Bone marrow aspirate smear — 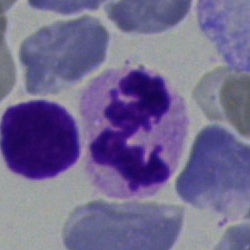Q: What is the morphological classification of this cell?
A: A segmented neutrophil.